Bone marrow smear.
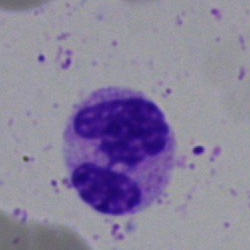
A polymorphonuclear neutrophil.